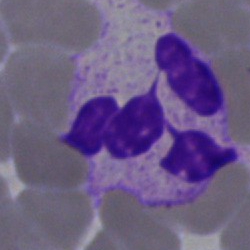
Morphological class: polymorphonuclear neutrophil.